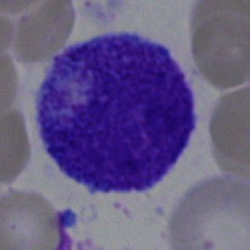Bone marrow aspirate smear, cell at the center — progranulocyte.